Bone marrow smear; image size 250×250 — 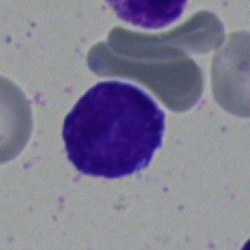The cell type is lymphocyte.